Bone marrow aspirate smear.
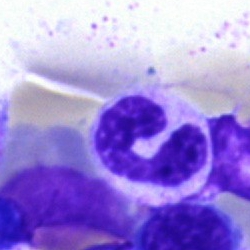

Cell type — neutrophil (segmented).